Bone marrow smear:
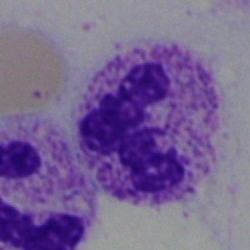
This is a segmented neutrophil.